Bone marrow smear: 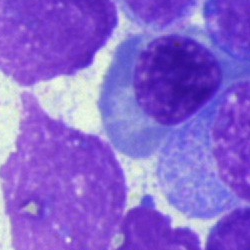
Specimen: bone marrow aspirate smear.
Classification: normoblast.